Romanowsky-stained; peripheral blood smear: 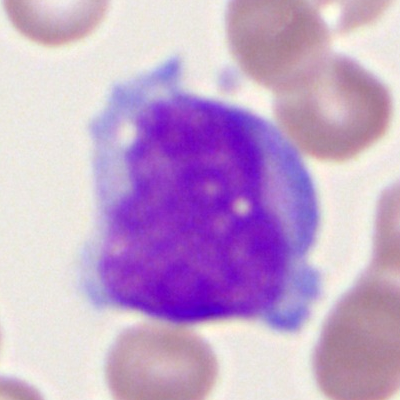Cell = monocyte.